Peripheral blood smear; brightfield, 100× oil-immersion objective; Romanowsky stain — 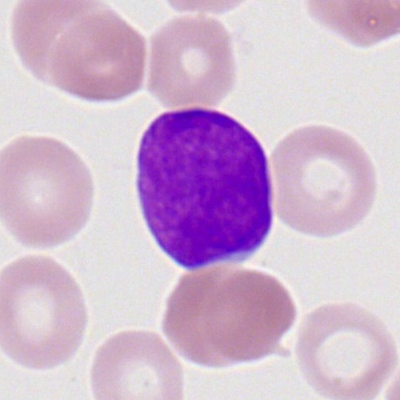 Morphology consistent with a myeloid blast.